Cropped around one cell; bone marrow smear: 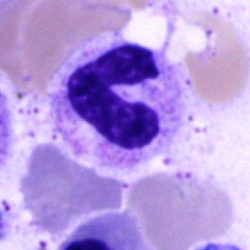Specimen: bone marrow aspirate smear.
Classification: stab cell.